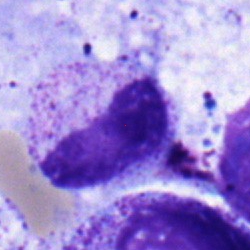

The cell shown is a metamyelocyte.